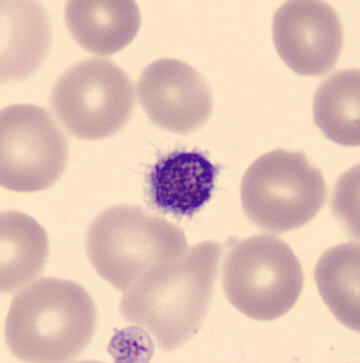Specimen: peripheral blood smear.
Morphological class: platelet.